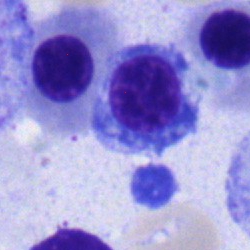Specimen: bone marrow aspirate smear.
Cell: erythroblast.
Lineage: erythroid.